Bone marrow smear:
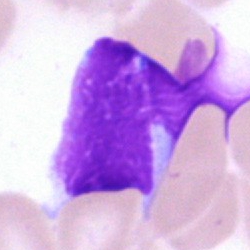

Q: What is shown here?
A: An artefact.